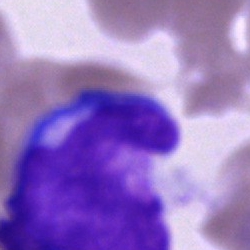

Specimen: bone marrow aspirate smear.
Morphological class: blast.